Bone marrow smear · single-cell crop
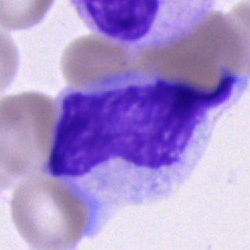
Unidentifiable cell.